May-Grünwald-Giemsa stain · bone marrow aspirate smear · 40× objective, oil immersion: 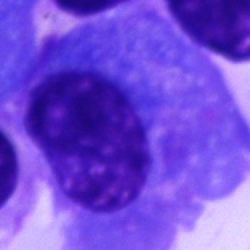A plasmacyte.